Bone marrow aspirate smear. Field centered on one cell. 250 by 250 pixels: 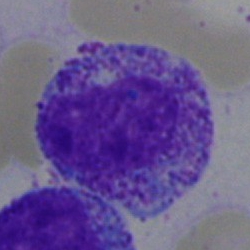 Myelocyte.